40× oil immersion. Bone marrow aspirate smear
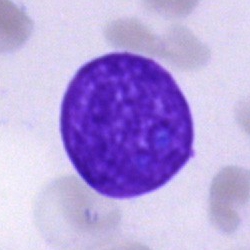 Cell at the center identified as an artifact.